Bone marrow aspirate smear · brightfield, 40× oil-immersion objective:
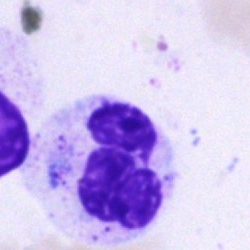

Q: Identify the cell.
A: This is a polymorphonuclear neutrophil.